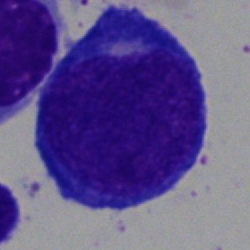This is a promyelocyte.